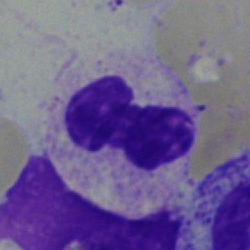
Q: What is the morphological classification of this cell?
A: It is a band-form neutrophil.